Bone marrow smear · cropped around one cell
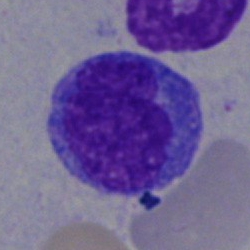

Specimen: bone marrow aspirate smear.
Cell: monocyte.
Lineage: myeloid.